Peripheral blood smear
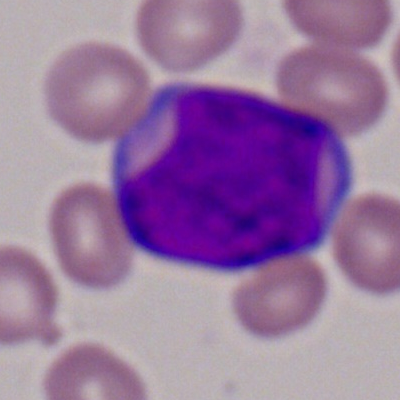 Morphology — myeloid blast.